Peripheral blood film; cell of interest centered in the field:
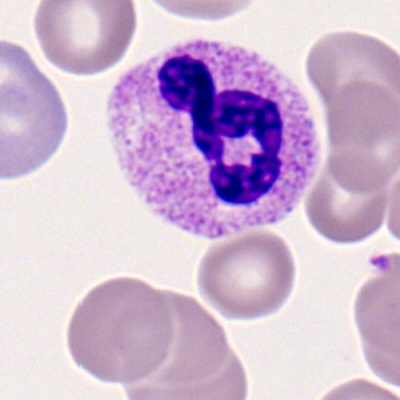Morphological class = neutrophil (segmented).